CellaVision DM96 digital cell image; cell of interest centered in the field; peripheral blood film
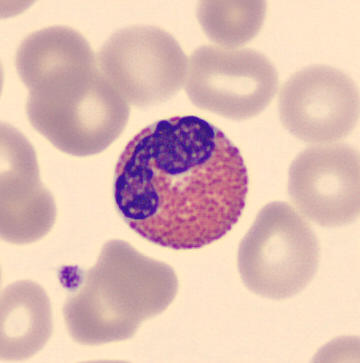
Q: What is shown here?
A: An eosinophilic granulocyte.